Field centered on one cell. Bone marrow aspirate smear
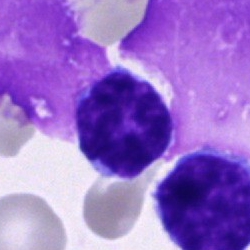

Q: Which cell type is shown here?
A: Lymphocyte.